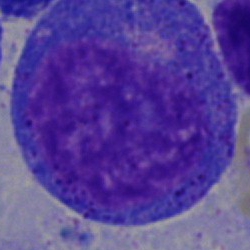Q: What type of cell is this?
A: A promyelocyte.